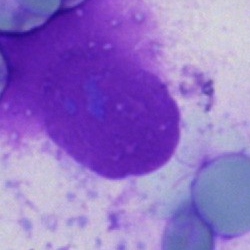
Q: What is shown here?
A: Artifact.